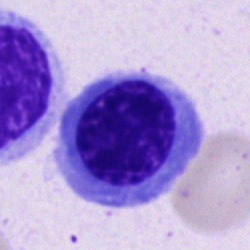

The cell type is normoblast.